Brightfield, 40× oil-immersion objective; bone marrow smear.
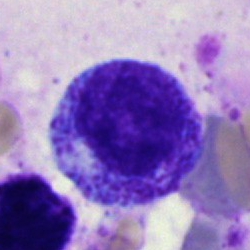Specimen: bone marrow aspirate smear.
Cell type: myelocyte.
Lineage: myeloid.